Bone marrow smear · 250 by 250 pixels: 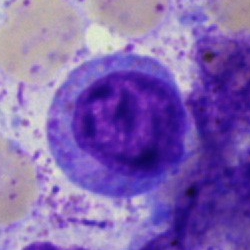
Cell at the center identified as a progranulocyte.